Bone marrow smear; brightfield, 40× oil-immersion objective; field centered on one cell: 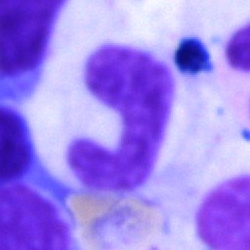Stab cell.